250×250; bone marrow aspirate smear — 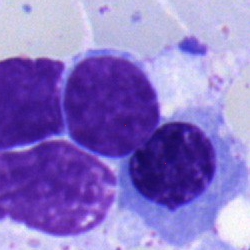 Specimen: bone marrow smear.
Classification: lymphocyte.